Bone marrow aspirate smear · brightfield, 40× oil-immersion objective
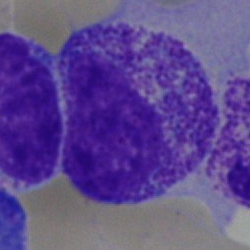Q: What is the morphological classification of this cell?
A: It is a myelocyte.